Bone marrow aspirate smear; cell of interest centered in the field; MGG-stained.
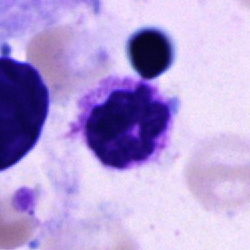

The cell shown is a neutrophil (segmented).